Bone marrow aspirate smear · cell of interest centered in the field · Pappenheim-stained: 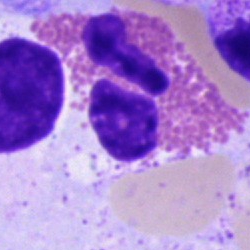

Cell at the center identified as an eosinophilic granulocyte.